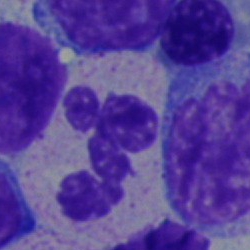 Specimen: bone marrow aspirate smear.
Cell type: neutrophil (segmented).
Lineage: myeloid.